Bone marrow aspirate smear. 250×250 px:
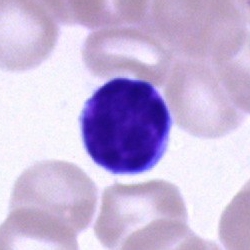 Q: What is shown here?
A: A lymphocyte.